Peripheral blood film. MGG-stained. Imaged on a CellaVision DM96 analyser — 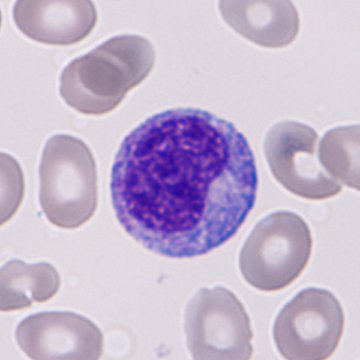Q: Identify the cell.
A: It is an immature granulocyte (promyelocyte, myelocyte or metamyelocyte).